Bone marrow smear
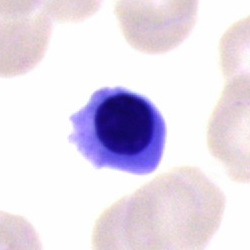 Q: Identify the cell.
A: A normoblast.